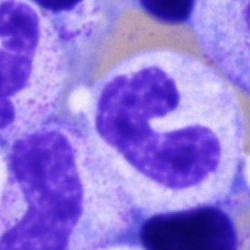Impression — stab cell.